Bone marrow aspirate smear: 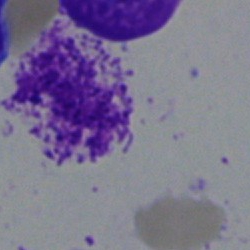
Morphological class: basophil.